May-Grünwald-Giemsa/Pappenheim stain. Bone marrow aspirate smear: 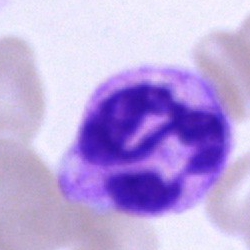The cell shown is a neutrophil (segmented).